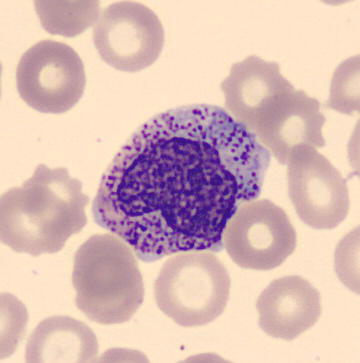
Image: Peripheral blood smear.

Q: Identify the cell.
A: It is a metamyelocyte.